Bone marrow aspirate smear
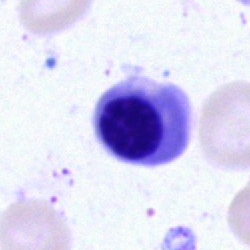 This is a nucleated red cell.